250×250; bone marrow smear; brightfield microscopy, 40× oil immersion — 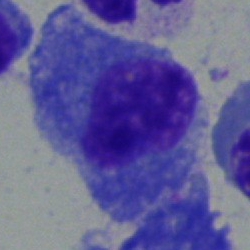
This is a plasma cell.